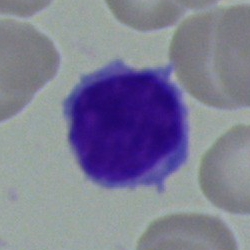Morphological class = lymphocyte.